Bone marrow smear: 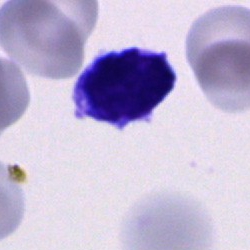
The morphological class is unidentifiable cell.